Bone marrow smear.
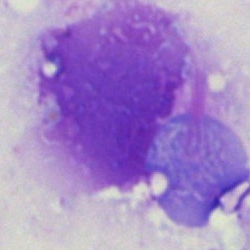Showing an artefact.